Bone marrow smear
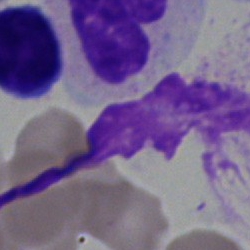
Cell at the center identified as an artefact.